Bone marrow aspirate smear
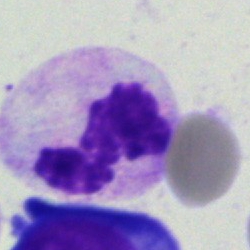Cell: polymorphonuclear neutrophil.